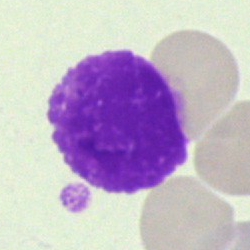Cell type — artifact.